250 by 250 pixels · bone marrow aspirate smear.
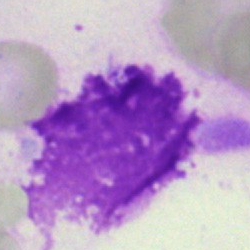Q: What is shown here?
A: It is an artefact.